Bone marrow smear
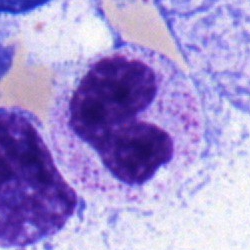
Classification — stab cell.